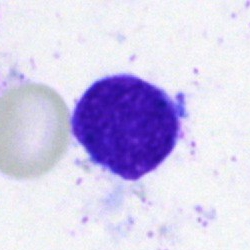 Specimen: bone marrow aspirate smear.
Morphological class: lymphocyte.